Peripheral blood smear; 400 by 400 pixels; Romanowsky-type stain: 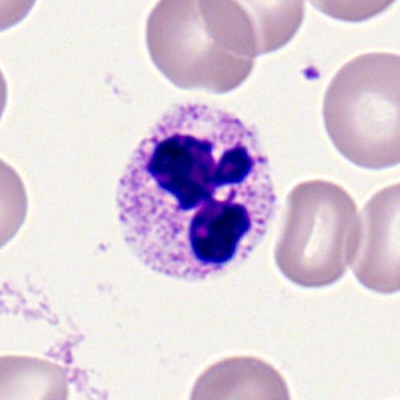Morphology consistent with a neutrophil (segmented).